Bone marrow smear — 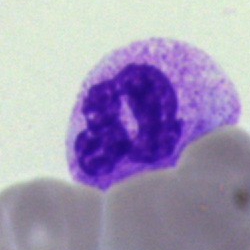A polymorphonuclear neutrophil.